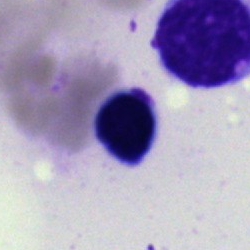

Cell: artifact.